Bone marrow smear · 40× objective, oil immersion · May-Grünwald-Giemsa/Pappenheim stain
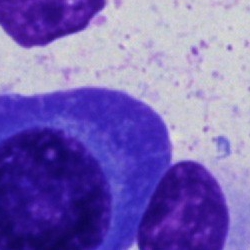 Morphology — plasmacyte.